Bone marrow aspirate smear — 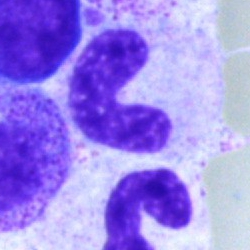Q: Which cell type is shown here?
A: This is a stab cell.